Single-cell crop · bone marrow smear:
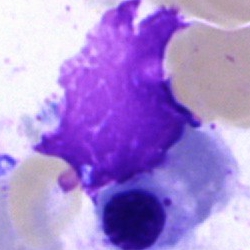 Impression → artifact.